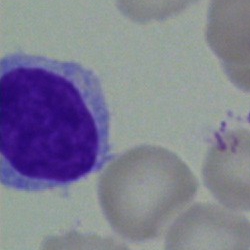Specimen: bone marrow aspirate smear.
Morphological class: lymphocyte.
Lineage: lymphoid.